Bone marrow smear.
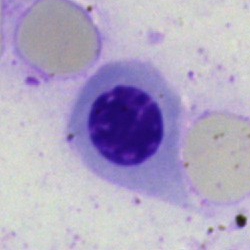

This is a nucleated red blood cell.